Bone marrow aspirate smear; brightfield, 40× oil-immersion objective.
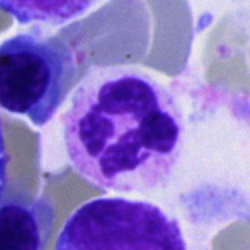 Cell type — neutrophil (segmented).